Bone marrow smear — 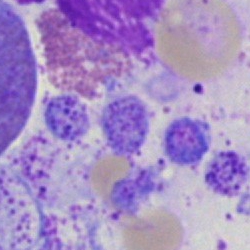

Specimen: bone marrow aspirate smear.
Cell type: artifact.